250×250. Pappenheim-stained. Bone marrow aspirate smear
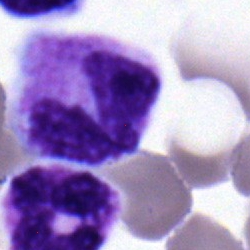 {"cell_type": "stab cell", "lineage": "myeloid"}